Brightfield microscopy, 40× oil immersion; 250 by 250 pixels; bone marrow aspirate smear: 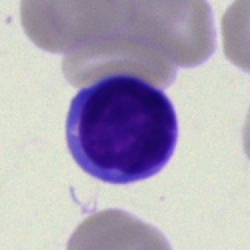
Impression — lymphocyte.